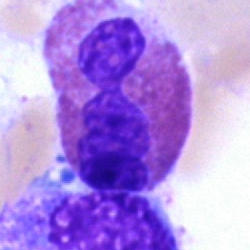
Q: What type of cell is this?
A: This is an eosinophilic granulocyte.